Peripheral blood film · MGG stain.
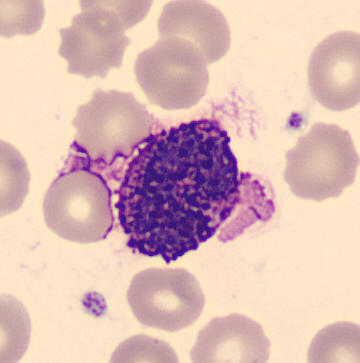 Impression → basophilic granulocyte.